Single-cell crop. May-Grünwald-Giemsa stain. Bone marrow aspirate smear — 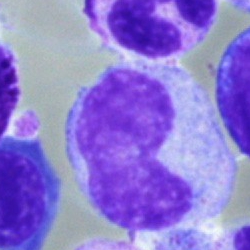
A metamyelocyte.